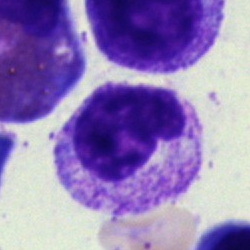 Impression — band-form neutrophil.